Bone marrow smear:
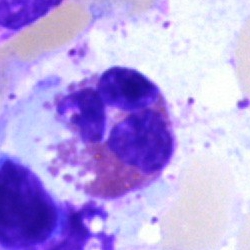Q: What is shown here?
A: This is an eosinophilic granulocyte.